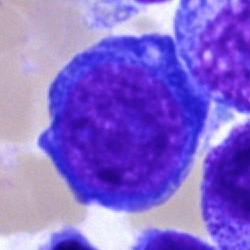 Showing a nucleated red blood cell.